Bone marrow aspirate smear:
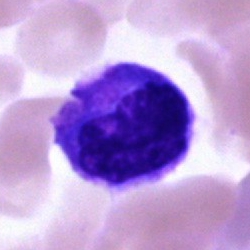Cell at the center identified as a monocyte.